Bone marrow smear: 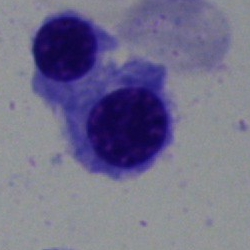

Morphology consistent with a nucleated red cell.